Peripheral blood film:
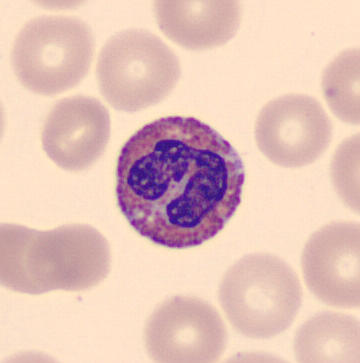Classification — eosinophil.